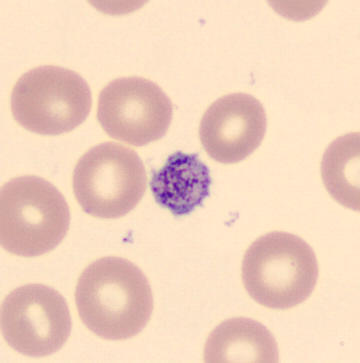

The cell type is thrombocyte.

Acquisition: Peripheral blood film.